100× objective, oil immersion; peripheral blood film.
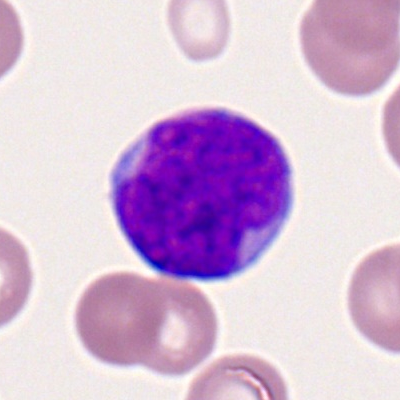 This is a myeloid blast.